Peripheral blood smear · CellaVision DM96
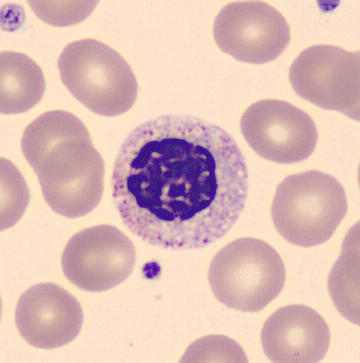 {"cell_type": "myelocyte"}